Bone marrow aspirate smear. 40× objective, oil immersion: 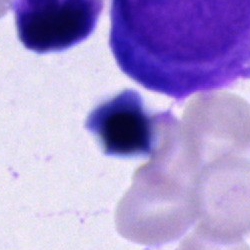

Morphological class = unidentifiable cell.